Bone marrow smear.
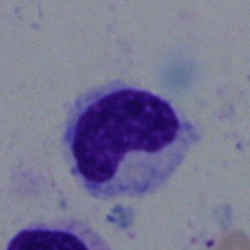 Morphological class — metamyelocyte.